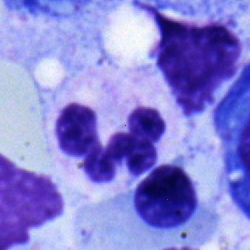 {"cell_type": "segmented neutrophil", "lineage": "myeloid"}